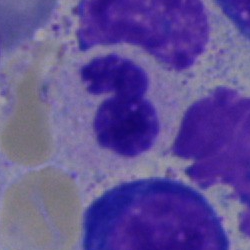
Morphology consistent with a polymorphonuclear neutrophil.